Bone marrow aspirate smear — 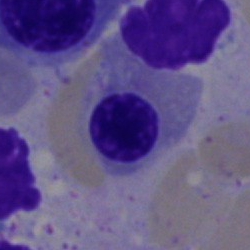Morphological class = normoblast.